Peripheral blood smear · Romanowsky stain
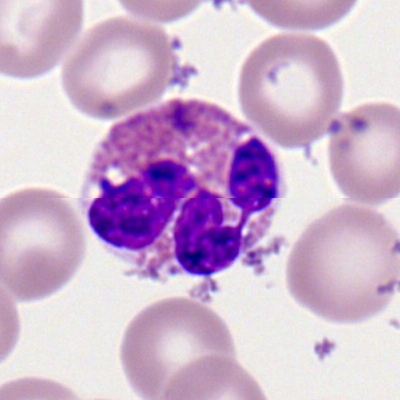 Q: Which cell type is shown here?
A: This is an eosinophil.